250 by 250 pixels. Bone marrow aspirate smear. May-Grünwald-Giemsa stain — 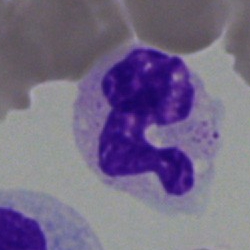Cell type — segmented neutrophil.